250×250 px · bone marrow smear: 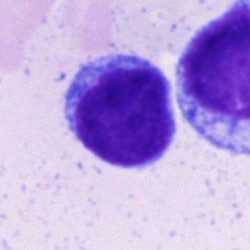

Specimen: bone marrow smear.
Cell type: lymphocyte.
Lineage: lymphoid.